Brightfield microscopy, 40× oil immersion; bone marrow aspirate smear; cropped around one cell
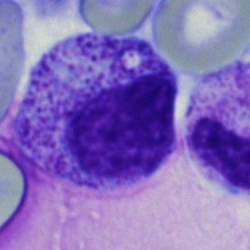 Myelocyte.